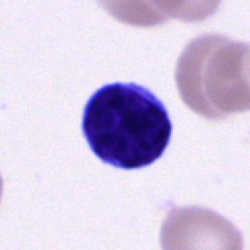
Q: What cell is this?
A: A lymphocyte.